Bone marrow smear: 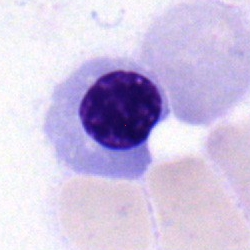
Nucleated red blood cell.